Bone marrow smear.
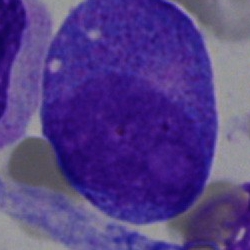Cell type: promyelocyte.